250×250 px; bone marrow aspirate smear: 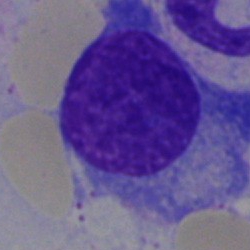Showing a plasma cell.